Bone marrow smear.
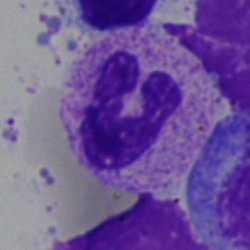 The morphological class is polymorphonuclear neutrophil.